Cell of interest centered in the field. 250×250. Bone marrow smear
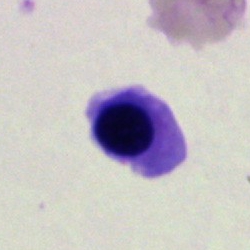Nucleated red cell.